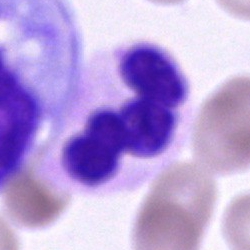

Morphological class = unidentifiable cell.